Bone marrow smear
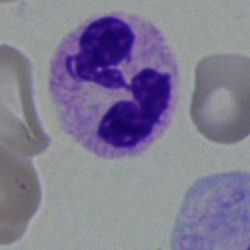

Q: What is shown here?
A: This is a segmented neutrophil.